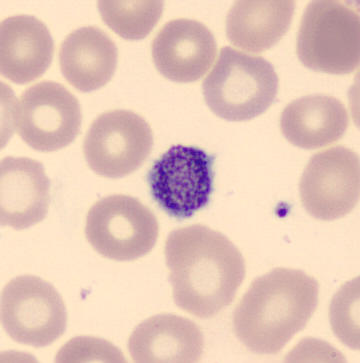
Image: Peripheral blood film.
Morphological class: platelet (thrombocyte).